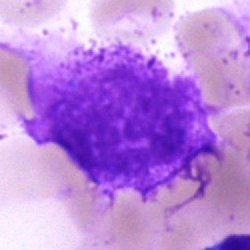
An artifact.